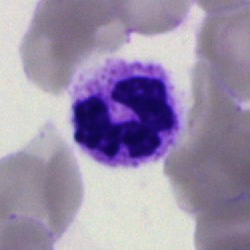 Segmented neutrophil.